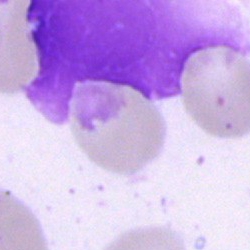

Cell: artefact.